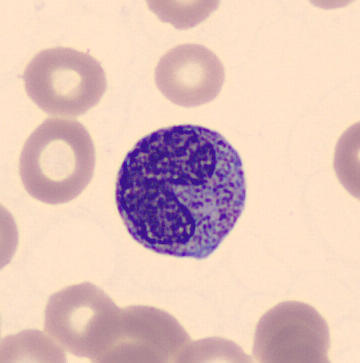Peripheral blood smear; cropped around one cell.

Q: What is shown here?
A: It is a metamyelocyte.